Bone marrow aspirate smear.
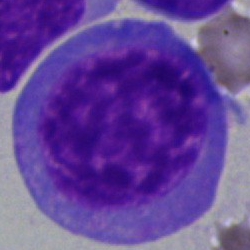

Cell at the center identified as a blast.